Single-cell crop; bone marrow smear; brightfield, 40× oil-immersion objective
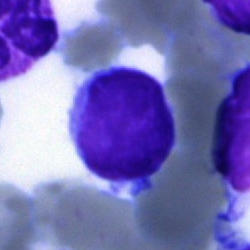
Morphological class — lymphocyte.